Bone marrow aspirate smear.
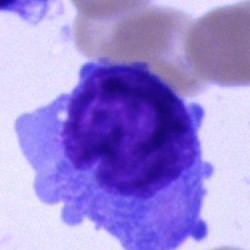 This is a blast.